Bone marrow smear; Pappenheim-stained — 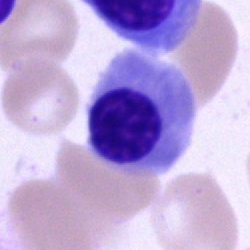 Normoblast.